Bone marrow smear; cell of interest centered in the field.
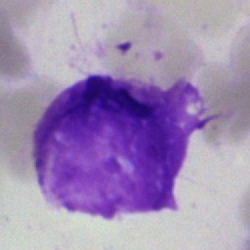 Q: What is shown here?
A: Artefact.